May-Grünwald-Giemsa/Pappenheim stain; bone marrow aspirate smear
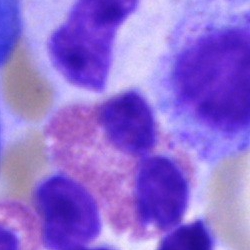Eosinophilic granulocyte.